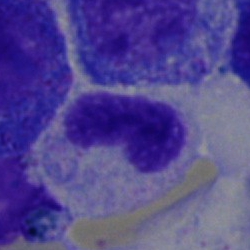Cell type — stab cell.